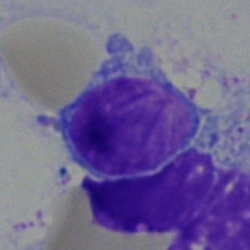 Specimen: bone marrow smear.
Classification: lymphocyte.